Bone marrow aspirate smear. Brightfield, 40× oil-immersion objective. Single-cell crop.
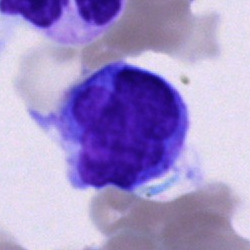
Q: What is the morphological classification of this cell?
A: Monocyte.